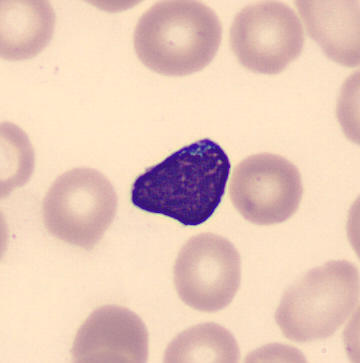

Cell of interest centered in the field; peripheral blood film.

A lymphocyte.